Bone marrow aspirate smear; image size 250×250; cropped around one cell:
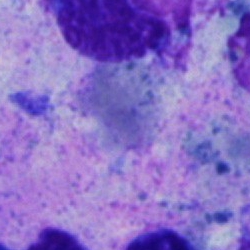
Impression → artefact.